Bone marrow aspirate smear; cell of interest centered in the field:
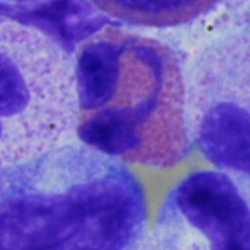Morphology consistent with a nucleated red cell.